Bone marrow aspirate smear · 250 by 250 pixels.
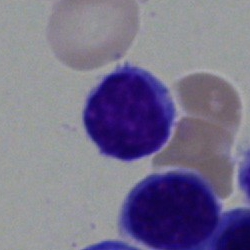 Lymphocyte.